Brightfield microscopy, 40× oil immersion. Bone marrow smear.
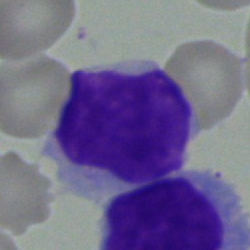 A lymphocyte.